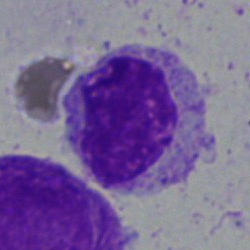Cell = myelocyte.